Bone marrow smear; single-cell crop
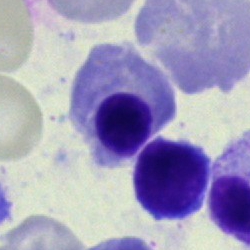
Classification = nucleated red blood cell.